40× oil immersion. Bone marrow aspirate smear — 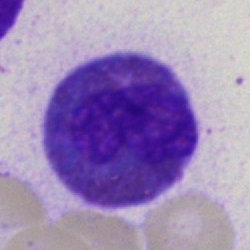 Cell at the center identified as an eosinophilic granulocyte.